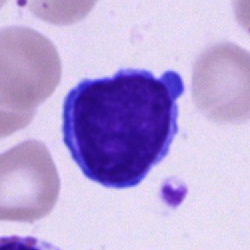 Cell type — lymphocyte.